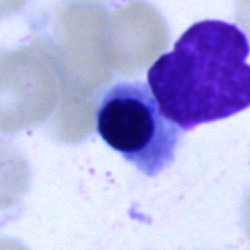
Classification = normoblast.